Bone marrow smear: 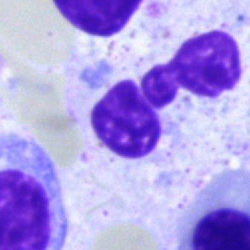 Morphology consistent with a neutrophil (segmented).